Bone marrow aspirate smear · 250 by 250 pixels · single-cell crop: 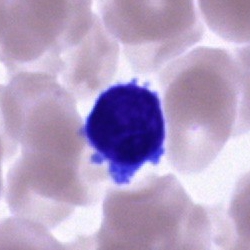
Q: Which cell type is shown here?
A: Lymphocyte.